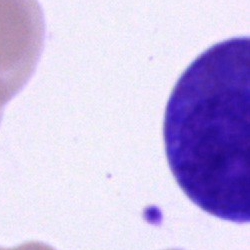

Cell type: unidentifiable cell.